Bone marrow aspirate smear:
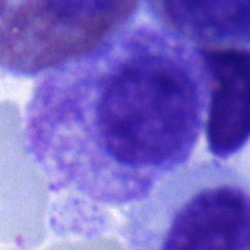Specimen: bone marrow smear.
Cell: myelocyte.